250 by 250 pixels; bone marrow aspirate smear
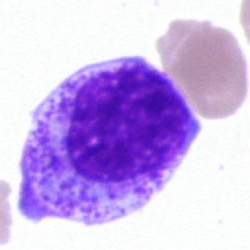

Q: Which cell type is shown here?
A: This is a myelocyte.